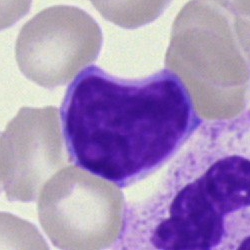 {"cell_type": "lymphocyte", "lineage": "lymphoid"}